May-Grünwald-Giemsa/Pappenheim stain. Bone marrow smear.
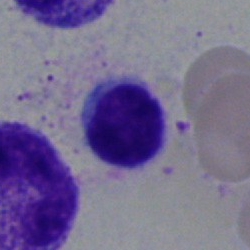
Cell — lymphocyte.